Bone marrow smear · May-Grünwald-Giemsa stain — 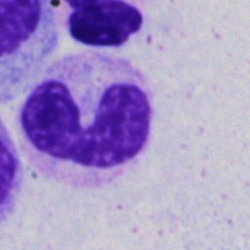Q: Identify the cell.
A: Stab cell.